Bone marrow aspirate smear · brightfield microscopy, 40× oil immersion · 250 by 250 pixels:
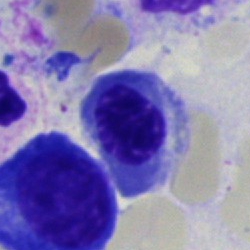Impression → nucleated red cell.